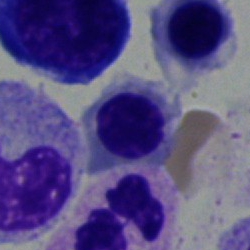 Morphology — erythroblast.